40× oil immersion; bone marrow smear.
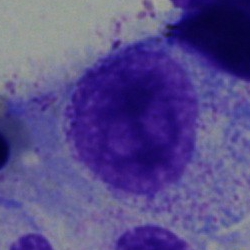The cell shown is a myelocyte.